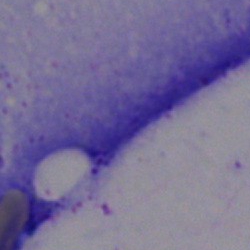

Specimen: bone marrow aspirate smear.
Cell type: artifact.